Bone marrow aspirate smear — 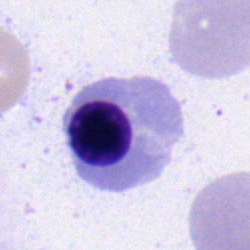

{"cell_type": "lymphocyte", "lineage": "lymphoid"}